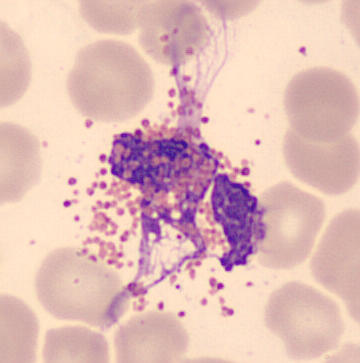

Specimen: peripheral blood smear.
Classification: eosinophilic granulocyte.
Lineage: myeloid.

Single-cell crop.